Bone marrow aspirate smear
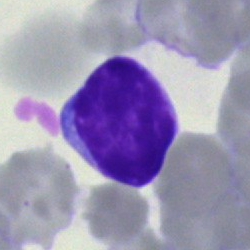Specimen: bone marrow smear.
Morphological class: lymphocyte.
Lineage: lymphoid.